Bone marrow aspirate smear; cell of interest centered in the field: 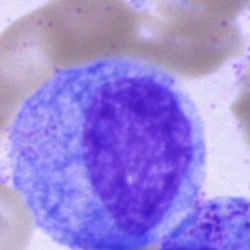

Morphological class = progranulocyte.